100× objective, oil immersion · peripheral blood smear.
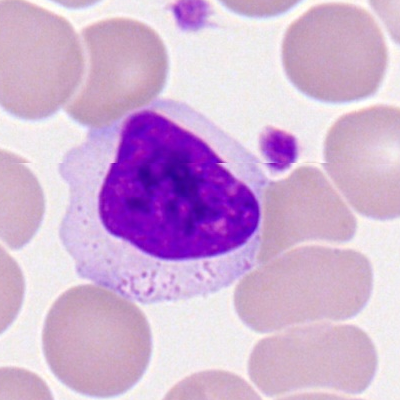
Q: What type of cell is this?
A: Lymphocyte.